May-Grünwald-Giemsa/Pappenheim stain · 250×250 px · bone marrow smear:
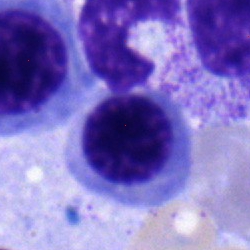Specimen: bone marrow aspirate smear.
Cell type: nucleated red blood cell.
Lineage: erythroid.